250 by 250 pixels; bone marrow smear; cropped around one cell:
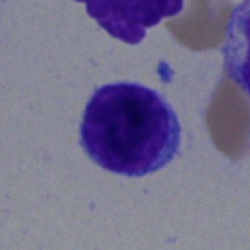
Showing a lymphocyte.